Bone marrow smear: 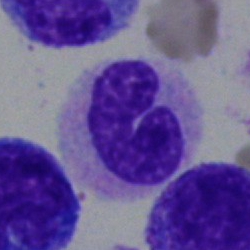This is a stab cell.